Bone marrow aspirate smear: 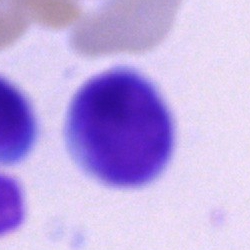The classification is lymphocyte.